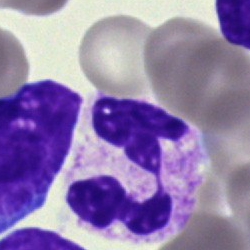 Cell at the center identified as a neutrophil (segmented).